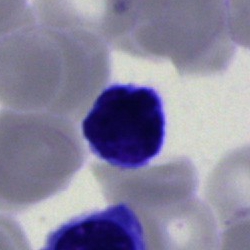
The morphological class is lymphocyte.